Bone marrow aspirate smear
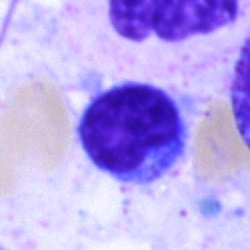 Specimen: bone marrow smear.
Morphological class: lymphocyte.
Lineage: lymphoid.